Bone marrow aspirate smear
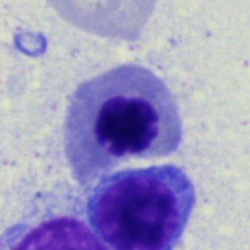
The cell is nucleated red cell.